Bone marrow smear — 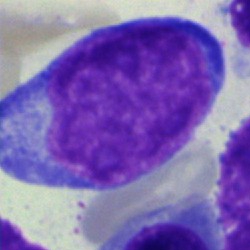 Cell — proerythroblast.